Bone marrow aspirate smear: 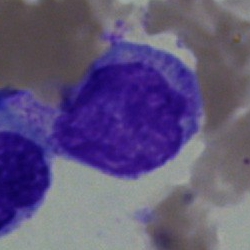

Impression — lymphocyte.